Bone marrow aspirate smear: 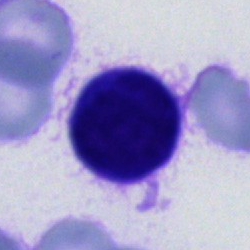Cell type = unidentifiable cell.